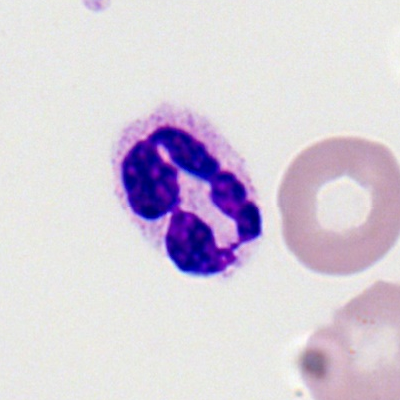

Specimen: peripheral blood smear.
Morphological class: neutrophil (segmented).
Lineage: myeloid.